250 by 250 pixels; bone marrow smear.
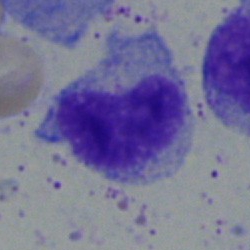The classification is metamyelocyte.